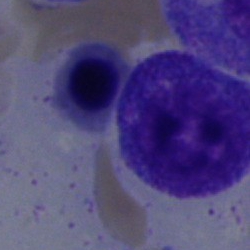

Single-cell crop from a bone marrow smear: promyelocyte.